Brightfield, 40× oil-immersion objective; 250 by 250 pixels; bone marrow aspirate smear — 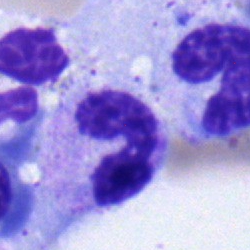

Q: What is shown here?
A: A band neutrophil.